Bone marrow aspirate smear.
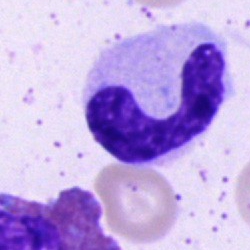
Specimen: bone marrow aspirate smear.
Classification: neutrophil (band).
Lineage: myeloid.